Bone marrow aspirate smear:
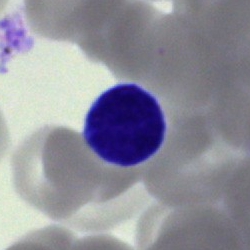Classification — lymphocyte.